Peripheral blood smear:
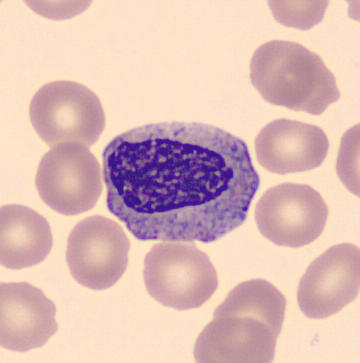 {"cell_type": "myelocyte", "lineage": "myeloid"}